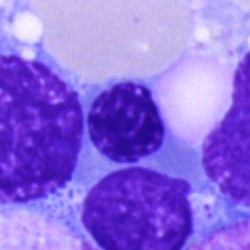
Cell type — erythroblast.